Bone marrow aspirate smear.
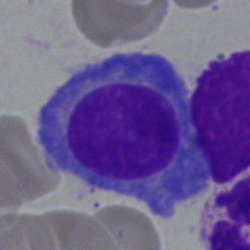
Q: Which cell type is shown here?
A: A plasmacyte.